Bone marrow smear. May-Grünwald-Giemsa/Pappenheim stain
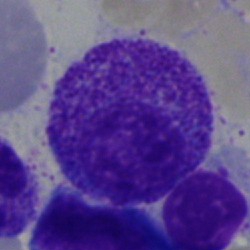
{"cell_type": "myelocyte"}